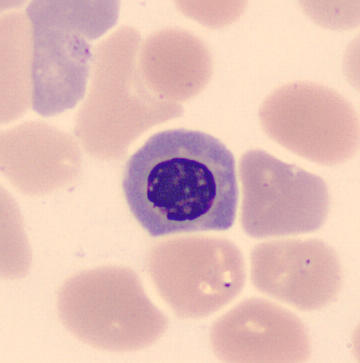Image: CellaVision DM96; peripheral blood film. Q: What is the morphological classification of this cell?
A: This is a normoblast.